Bone marrow smear; 250 by 250 pixels: 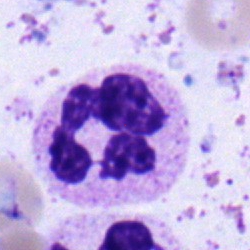
Q: What type of cell is this?
A: Polymorphonuclear neutrophil.